MGG-stained; bone marrow smear; 250×250.
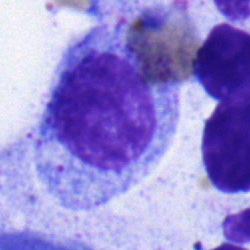

Morphological class — myelocyte.